Field centered on one cell · Pappenheim-stained · bone marrow smear: 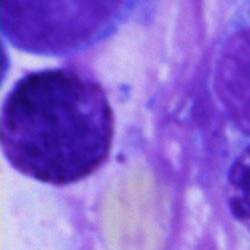

Morphology → artifact.